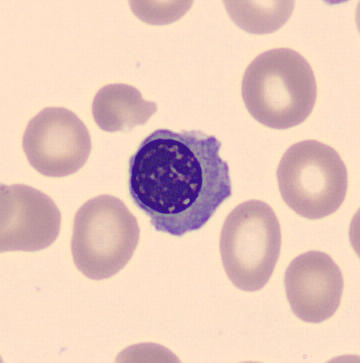Q: Which cell type is shown here?
A: It is a normoblast.